Bone marrow aspirate smear
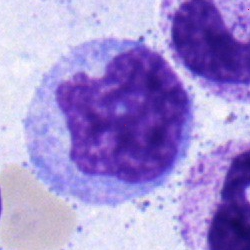

Specimen: bone marrow smear.
Cell: monocyte.
Lineage: myeloid.